Bone marrow smear: 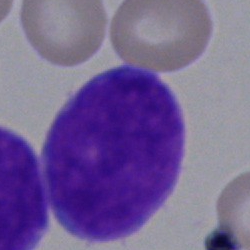

The cell shown is a blast.